Bone marrow aspirate smear; field centered on one cell: 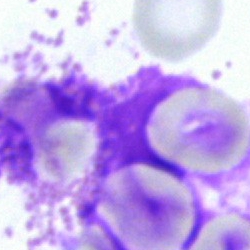 Cell — artifact.